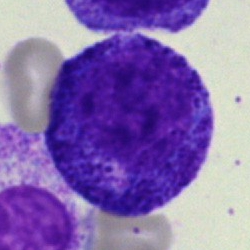Cell type — promyelocyte.